Bone marrow aspirate smear · 40× oil immersion — 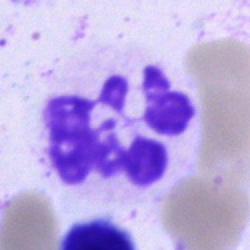 {"cell_type": "neutrophil (segmented)", "lineage": "myeloid"}